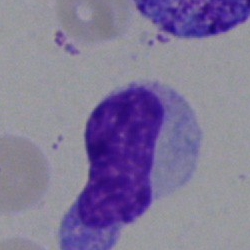 Impression — band-form neutrophil.